Peripheral blood film; 400×400 px; Romanowsky-type stain — 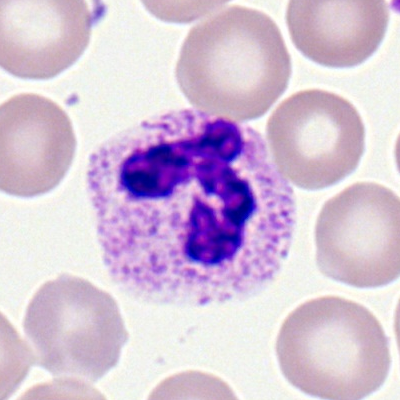Morphology consistent with a segmented neutrophil.